Bone marrow aspirate smear: 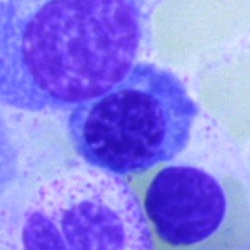
Showing a nucleated red cell.